40× oil immersion; bone marrow aspirate smear.
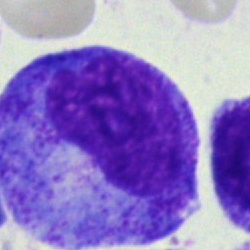Cell: promyelocyte.